May-Grünwald-Giemsa stain. Image size 250×250. Bone marrow aspirate smear.
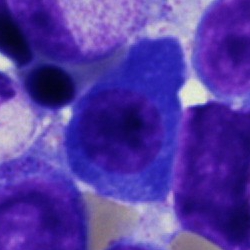

The cell shown is a plasmacyte.